Field centered on one cell; bone marrow smear
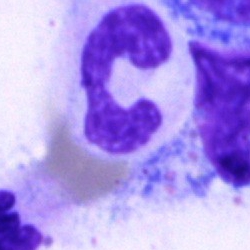Showing a polymorphonuclear neutrophil.